40× objective, oil immersion. Bone marrow aspirate smear.
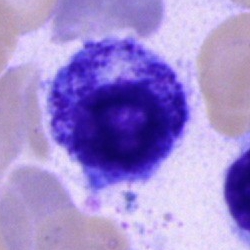Q: What is the morphological classification of this cell?
A: This is a promyelocyte.